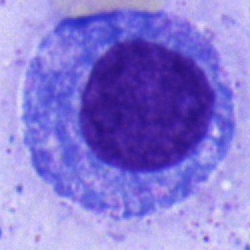
This is a progranulocyte.